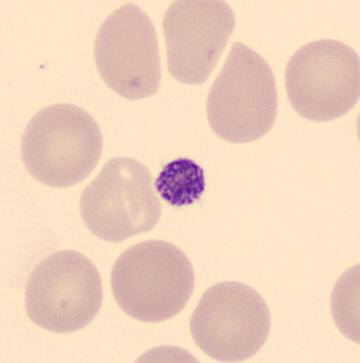 Peripheral blood smear. Imaged on a CellaVision DM96 analyser. 360×363. Thrombocyte.